Bone marrow smear: 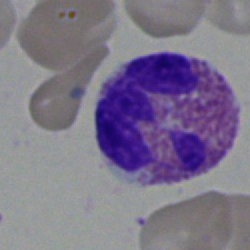Cell at the center identified as an eosinophilic granulocyte.